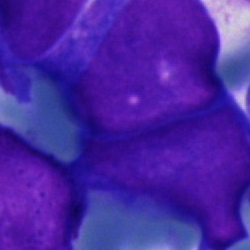
Showing a blast cell.